Bone marrow smear — 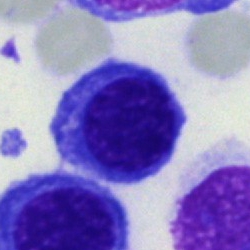
{"cell_type": "erythroblast", "lineage": "erythroid"}